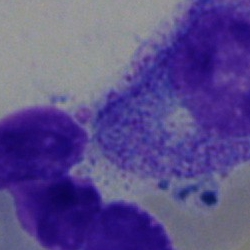
{"cell_type": "myelocyte", "lineage": "myeloid"}